Bone marrow aspirate smear
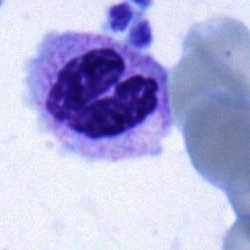 Q: What is shown here?
A: It is a band-form neutrophil.